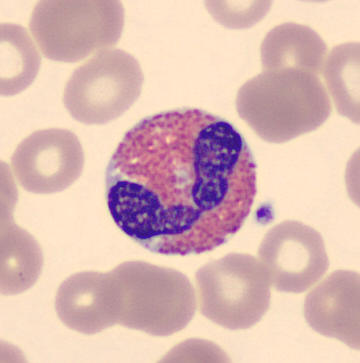Preparation: Peripheral blood film · image size 360×363.
Cell type = eosinophilic granulocyte.